Cell of interest centered in the field. Bone marrow aspirate smear.
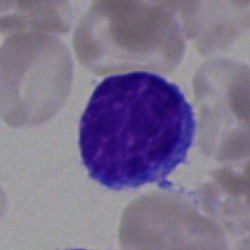 {"cell_type": "lymphocyte", "lineage": "lymphoid"}